Bone marrow smear
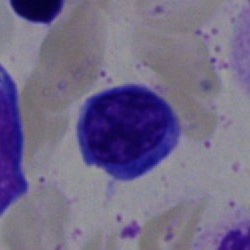

Cell: lymphocyte.